250×250; bone marrow aspirate smear: 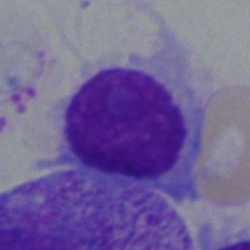Classification: plasma cell.